Bone marrow smear — 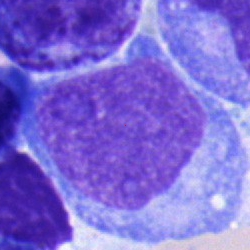

Specimen: bone marrow aspirate smear.
Morphological class: blast.